Cropped around one cell · bone marrow aspirate smear · 40× objective, oil immersion
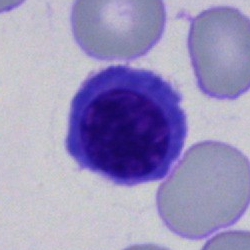 Q: What type of cell is this?
A: This is a nucleated red blood cell.